Bone marrow aspirate smear — 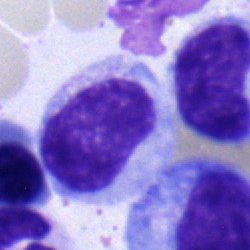This is a metamyelocyte.